250×250 px. Bone marrow smear. Brightfield microscopy, 40× oil immersion.
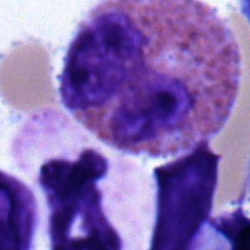Cell — eosinophil.